Bone marrow aspirate smear — 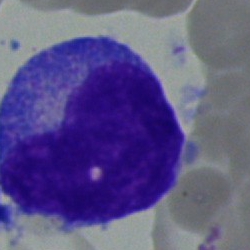 Q: What cell is this?
A: Blast cell.